Single-cell crop; bone marrow smear.
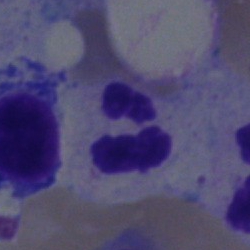 {"cell_type": "neutrophil (segmented)", "lineage": "myeloid"}